Single-cell crop. 250×250 px. Bone marrow aspirate smear — 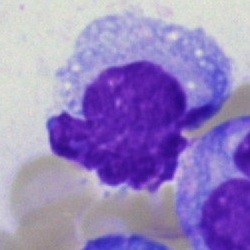 Cell — artifact.